Cropped around one cell · bone marrow smear — 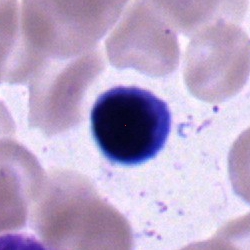

Showing a lymphocyte.